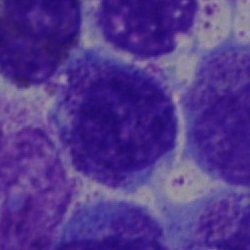

Q: What type of cell is this?
A: It is a blast cell.